Bone marrow smear. Brightfield microscopy, 40× oil immersion
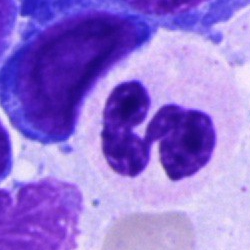

Cell at the center identified as a polymorphonuclear neutrophil.